Single-cell crop; bone marrow aspirate smear
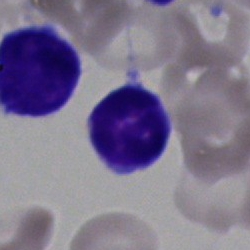The cell shown is a lymphocyte.